Bone marrow smear: 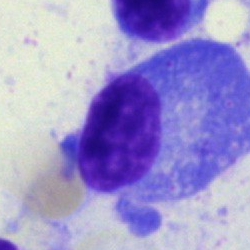Impression → plasma cell.